Peripheral blood film
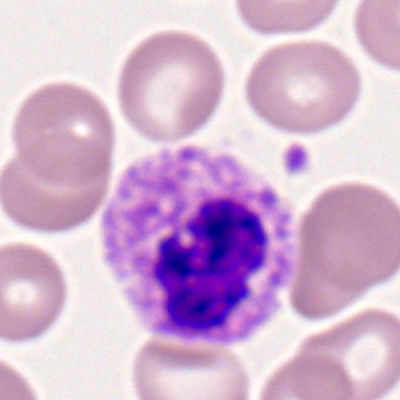 Q: What is shown here?
A: A segmented neutrophil.